Bone marrow smear; image size 250×250: 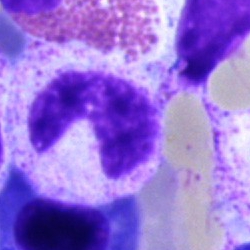 The classification is neutrophil (band).